Bone marrow aspirate smear.
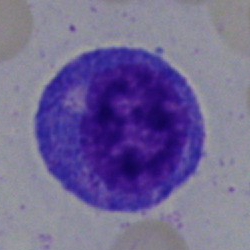 Promyelocyte.